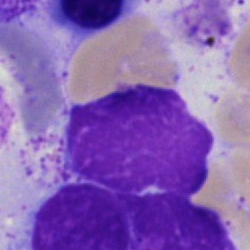

The cell shown is an artifact.